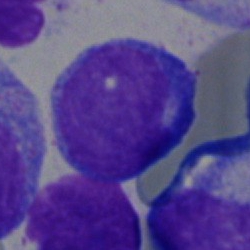 Blast cell.